Bone marrow smear · May-Grünwald-Giemsa stain
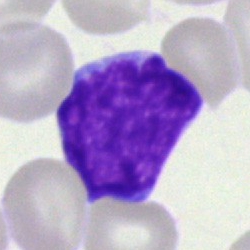
Showing a blast.